Bone marrow aspirate smear · 40× objective, oil immersion · MGG-stained:
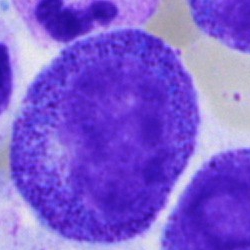
The cell type is progranulocyte.